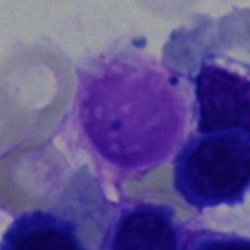 The cell type is artefact.